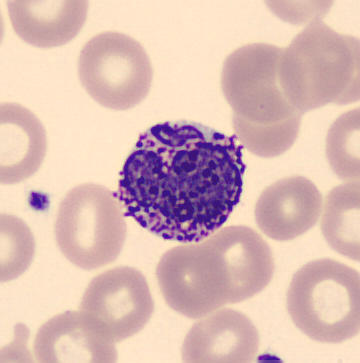Image: Peripheral blood smear. Identified as a basophilic granulocyte.